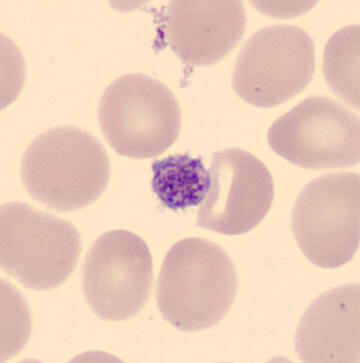

Morphology → thrombocyte.